Peripheral blood film. Cell of interest centered in the field — 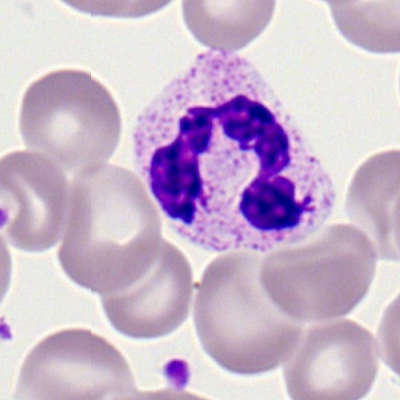 Impression → polymorphonuclear neutrophil.